Bone marrow aspirate smear
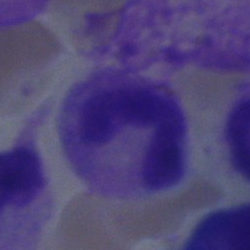The cell is neutrophil (segmented).